Bone marrow aspirate smear:
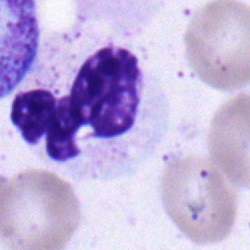

Impression — polymorphonuclear neutrophil.